Bone marrow aspirate smear:
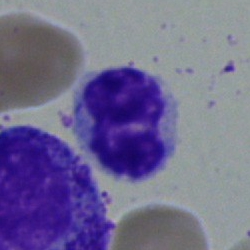Morphology → monocyte.